Bone marrow smear
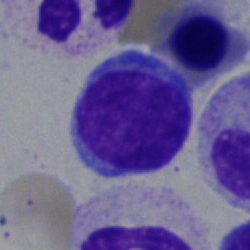

Q: Identify the cell.
A: A lymphocyte.